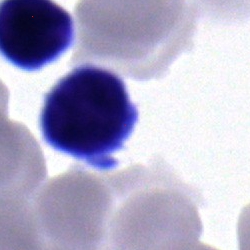

{"cell_type": "lymphocyte", "lineage": "lymphoid"}